Cell of interest centered in the field; bone marrow aspirate smear; 250×250:
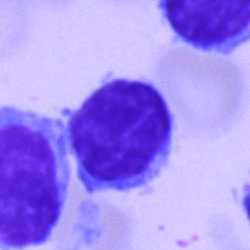
{"cell_type": "lymphocyte", "lineage": "lymphoid"}